Bone marrow smear: 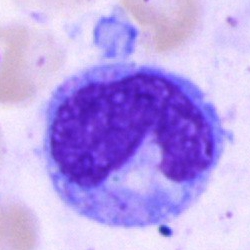

Morphological class — monocyte.